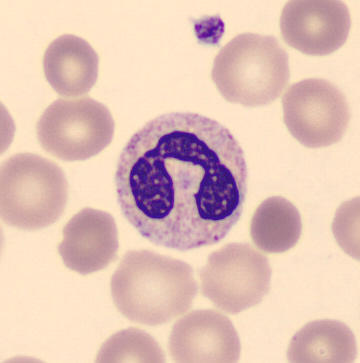 Q: Which cell type is shown here?
A: This is a neutrophil (band).